May-Grünwald-Giemsa stain; bone marrow smear; 250×250 px
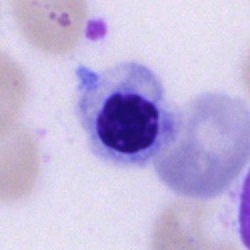 Nucleated red blood cell.